Bone marrow aspirate smear — 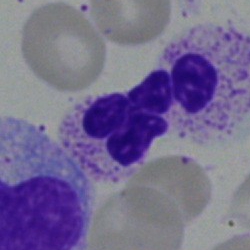
The cell shown is a neutrophil (segmented).